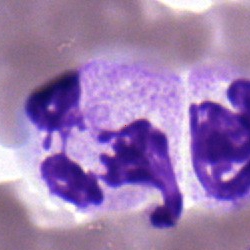
Morphological class: neutrophil (segmented).